Bone marrow smear:
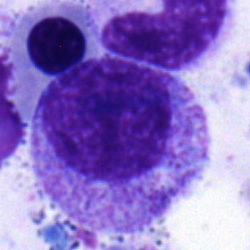Impression — myelocyte.